Bone marrow smear.
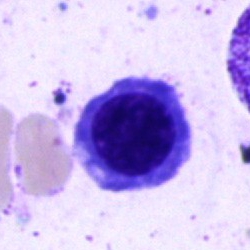A nucleated red blood cell.